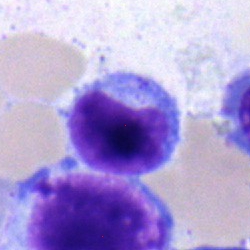
A lymphocyte on a bone marrow smear.